Cropped around one cell; bone marrow smear; Pappenheim-stained: 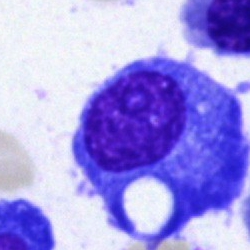 Q: Which cell type is shown here?
A: A plasma cell.